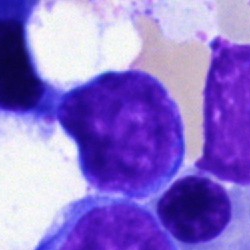Lymphocyte.